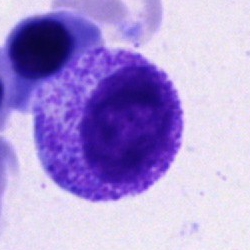 Single-cell crop from a bone marrow smear: myelocyte.